Bone marrow smear.
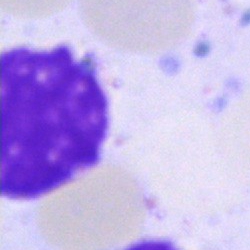

Showing an artefact.